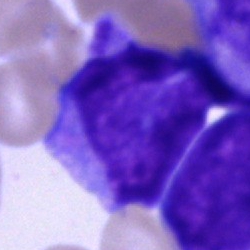
Q: What is the morphological classification of this cell?
A: It is a blast.